Bone marrow smear:
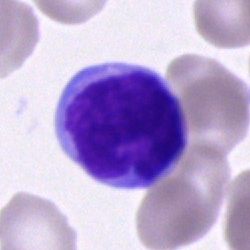

Showing a lymphocyte.